Cropped around one cell. Bone marrow aspirate smear. Pappenheim-stained:
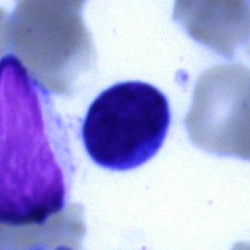The morphological class is lymphocyte.